Bone marrow aspirate smear:
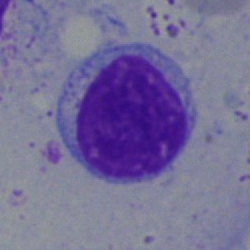Cell type: lymphocyte.